Bone marrow smear. May-Grünwald-Giemsa stain.
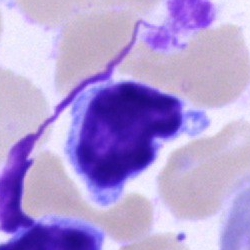 The cell shown is a lymphocyte.